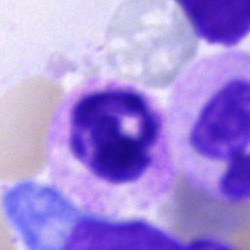Bone marrow smear showing a polymorphonuclear neutrophil.